Bone marrow smear.
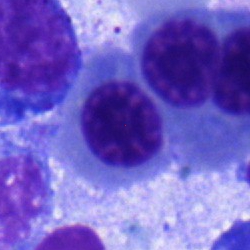

This is a nucleated red blood cell.